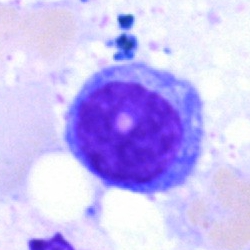Specimen: bone marrow aspirate smear.
Morphological class: lymphocyte.